Bone marrow aspirate smear · May-Grünwald-Giemsa/Pappenheim stain: 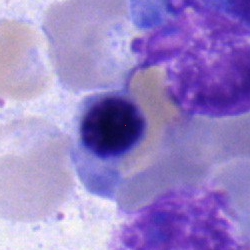
This is a nucleated red blood cell.